Bone marrow smear:
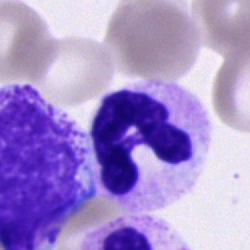

Morphology → polymorphonuclear neutrophil.